Cropped around one cell; peripheral blood smear.
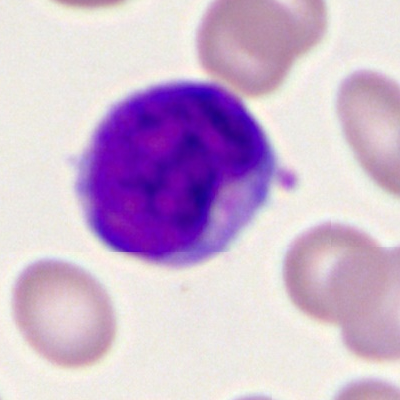Cell at the center identified as a myeloid blast.